40× objective, oil immersion. May-Grünwald-Giemsa stain. Bone marrow smear: 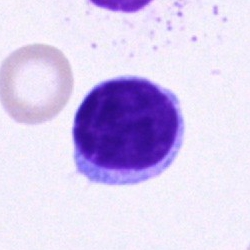
Impression — lymphocyte.